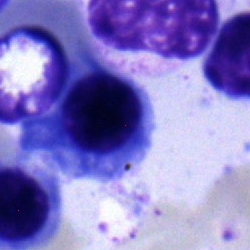 Q: What cell is this?
A: Erythroblast.